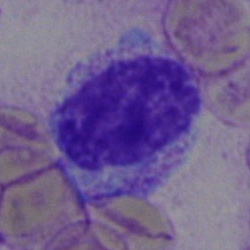

Specimen: bone marrow aspirate smear.
Cell: myelocyte.
Lineage: myeloid.